Bone marrow aspirate smear
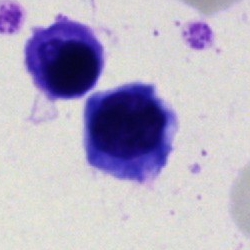 An erythroblast.